250 by 250 pixels · bone marrow aspirate smear · cell of interest centered in the field — 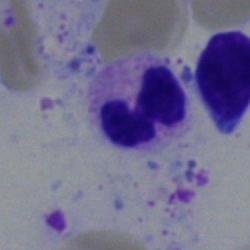
The cell shown is a neutrophil (segmented).